Bone marrow smear — 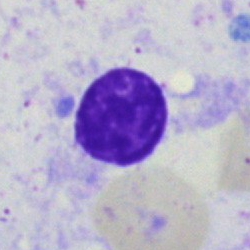Cell at the center identified as an artifact.